400×400 · peripheral blood smear.
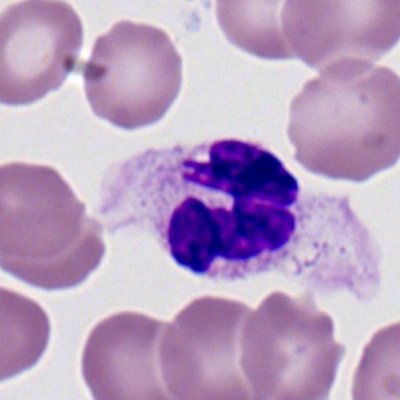

Q: What cell is this?
A: A segmented neutrophil.